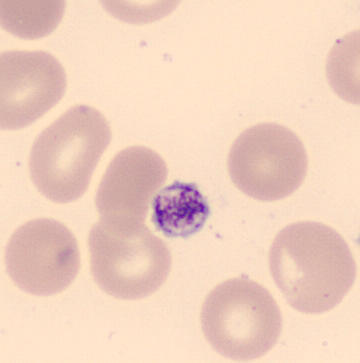 Q: What is shown here?
A: It is a thrombocyte.
Acquisition: CellaVision DM96. Peripheral blood smear.